Bone marrow smear: 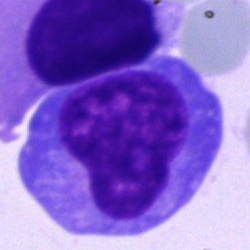Specimen: bone marrow aspirate smear.
Classification: blast.